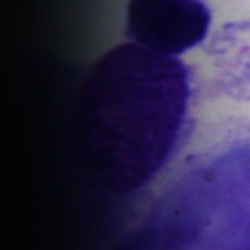
Classification = artifact.